Brightfield microscopy, 40× oil immersion; bone marrow aspirate smear — 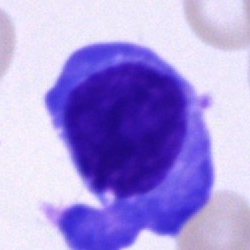
Q: Which cell type is shown here?
A: Plasma cell.